Bone marrow aspirate smear: 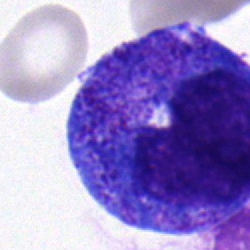
The cell shown is a promyelocyte.